Bone marrow smear · brightfield, 40× oil-immersion objective.
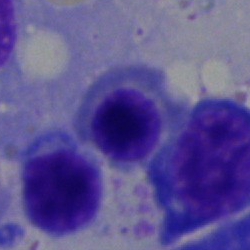

Q: What is the morphological classification of this cell?
A: Normoblast.